Bone marrow smear: 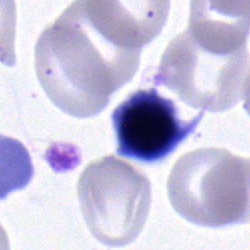

Impression — erythroblast.